Bone marrow smear.
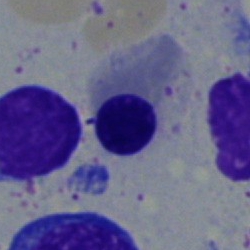Cell: nucleated red blood cell.